Bone marrow smear.
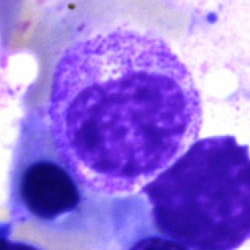

The classification is myelocyte.